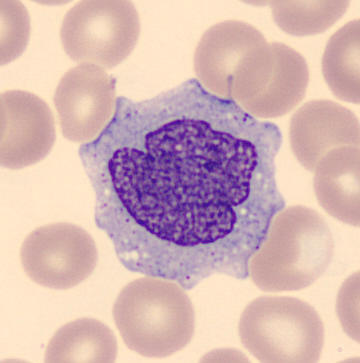Q: What is shown here?
A: A monocyte.